Bone marrow smear.
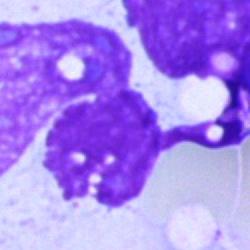

Q: What is shown here?
A: It is an artefact.